Peripheral blood film; 100× oil immersion; Romanowsky-type stain — 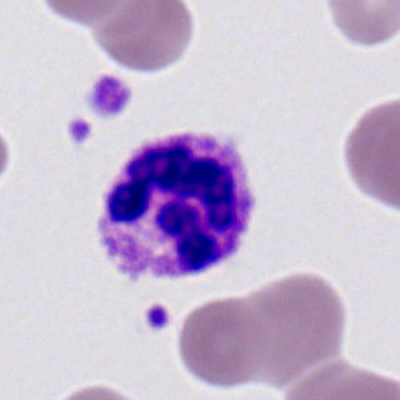 Specimen: peripheral blood film.
Classification: segmented neutrophil.